Bone marrow aspirate smear.
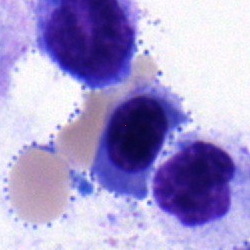
Cell — normoblast.